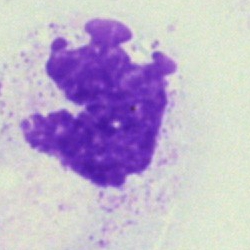

Artifact.